Cell of interest centered in the field. Image size 250×250. Bone marrow aspirate smear
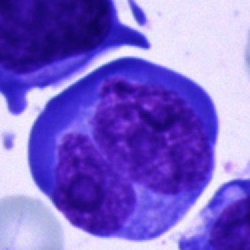 The cell type is blast.